Peripheral blood film: 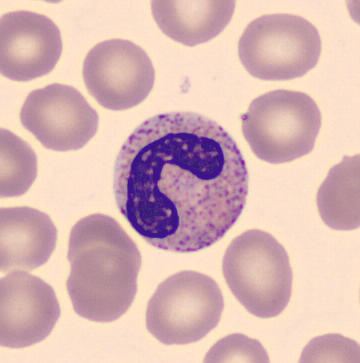

Morphology consistent with a stab cell.